Bone marrow smear; brightfield microscopy, 40× oil immersion — 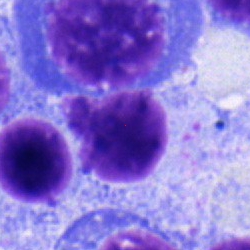
Showing a lymphocyte.